Bone marrow smear — 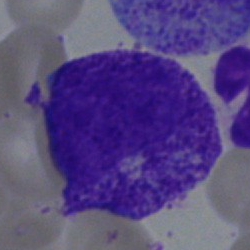
Specimen: bone marrow aspirate smear.
Cell type: myelocyte.
Lineage: myeloid.